Peripheral blood film — 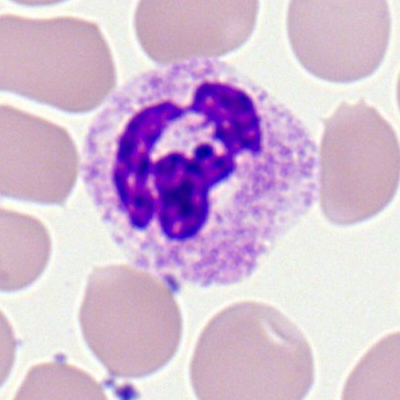Morphology consistent with a neutrophil (segmented).